Bone marrow aspirate smear. May-Grünwald-Giemsa/Pappenheim stain:
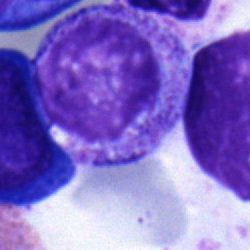The classification is myelocyte.